Bone marrow smear — 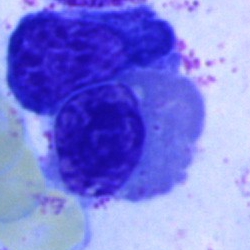

Morphology — nucleated red cell.